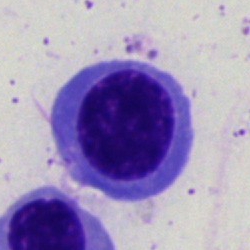
Cell = normoblast.